Bone marrow aspirate smear: 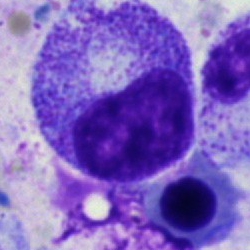
Specimen: bone marrow smear.
Morphological class: promyelocyte.
Lineage: myeloid.